Bone marrow smear:
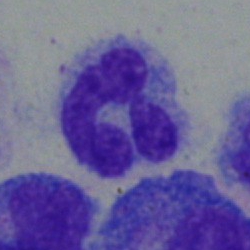 Morphological class = monocyte.